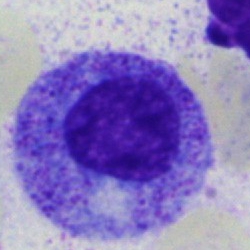 Cell type — myelocyte.